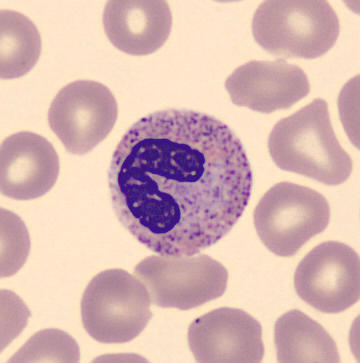
Classification — band neutrophil.